Bone marrow aspirate smear
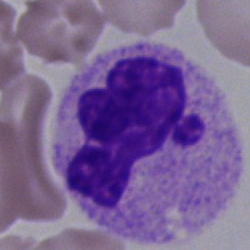 Morphological class: neutrophil (segmented).